Bone marrow smear: 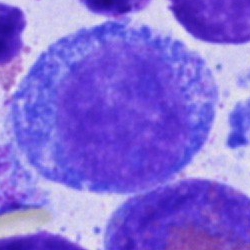
Promyelocyte.